Bone marrow smear
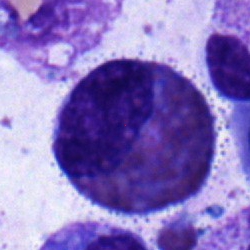 Specimen: bone marrow smear.
Classification: eosinophil.